Bone marrow aspirate smear: 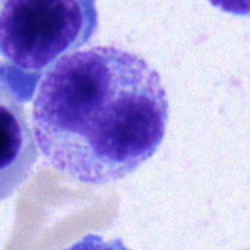

Showing a metamyelocyte.